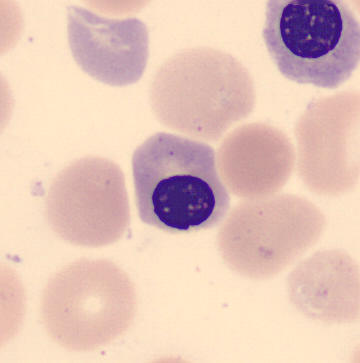 Showing a normoblast.

Peripheral blood film.